Peripheral blood film
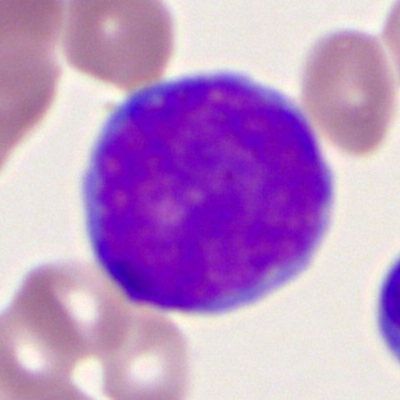Impression → myeloblast.